Bone marrow smear.
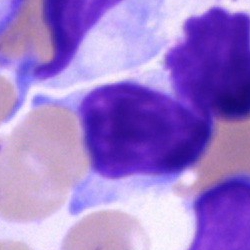

A lymphocyte.